Bone marrow smear: 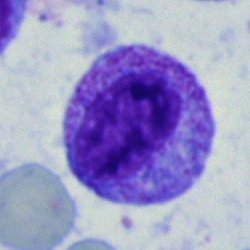

A promyelocyte.